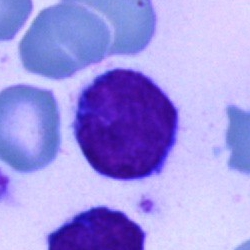{"cell_type": "lymphocyte", "lineage": "lymphoid"}